400×400 px; peripheral blood film:
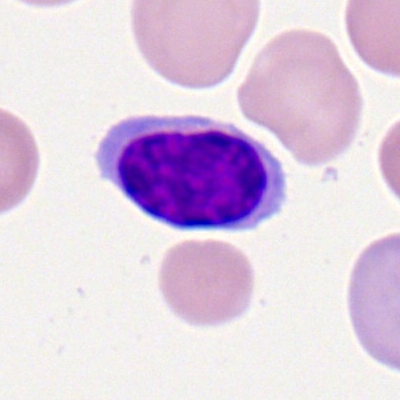 Typical lymphocyte.